May-Grünwald-Giemsa stain. Bone marrow aspirate smear. Single-cell crop: 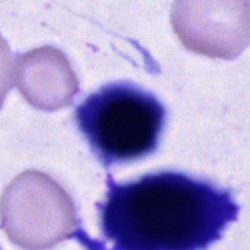

Cell type: unidentifiable cell.